Bone marrow smear — 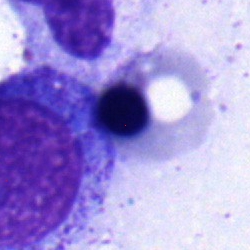 Morphological class — nucleated red cell.